Bone marrow aspirate smear:
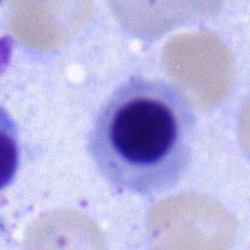
The cell is nucleated red cell.